Bone marrow aspirate smear; 40× oil immersion.
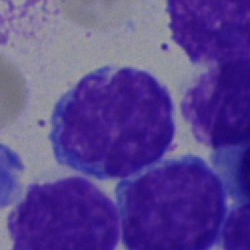Specimen: bone marrow aspirate smear.
Cell type: lymphocyte.